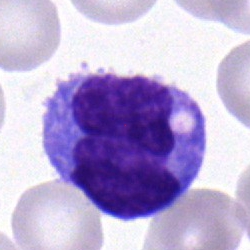

Cell: monocyte.